Bone marrow smear; 250 by 250 pixels:
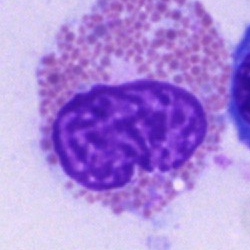Morphology — eosinophil.